Bone marrow aspirate smear
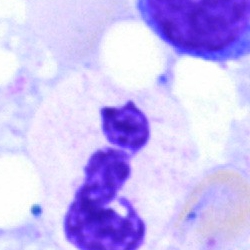
Classification — neutrophil (segmented).